Bone marrow smear:
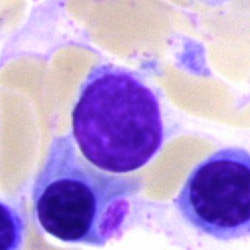

Morphology → lymphocyte.